Brightfield, 40× oil-immersion objective. Bone marrow smear. Cell of interest centered in the field
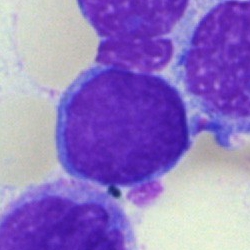Morphology — blast cell.